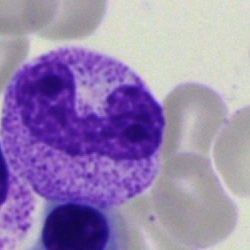
The cell shown is a band-form neutrophil.